Bone marrow smear.
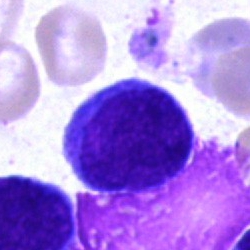Q: Which cell type is shown here?
A: This is a blast cell.